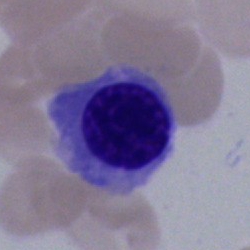A nucleated red cell on a bone marrow smear.